Bone marrow smear — 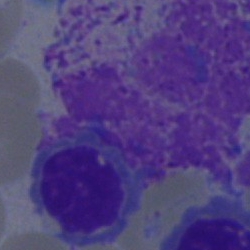

Q: What is shown here?
A: An artefact.